Bone marrow aspirate smear · brightfield, 40× oil-immersion objective · cell of interest centered in the field: 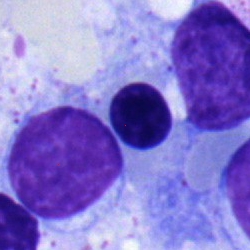

The cell is nucleated red cell.